May-Grünwald-Giemsa/Pappenheim stain. Bone marrow smear
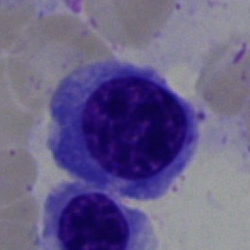

Impression — erythroblast.